Bone marrow aspirate smear — 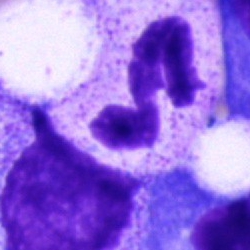
Morphology consistent with a segmented neutrophil.